Bone marrow smear; 250×250 — 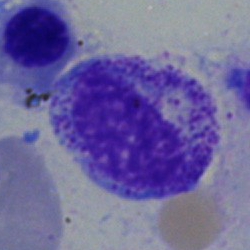
Cell at the center identified as a myelocyte.